Bone marrow aspirate smear:
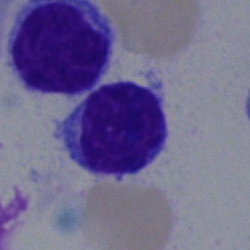 The classification is lymphocyte.